Bone marrow smear: 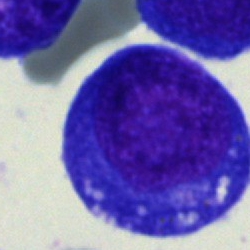Blast cell.